May-Grünwald-Giemsa stain; bone marrow smear
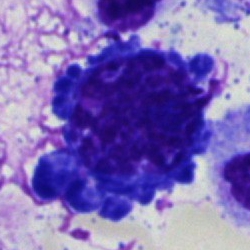 Nucleated red cell.